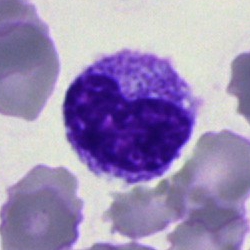
Q: Identify the cell.
A: A metamyelocyte.